Bone marrow aspirate smear — 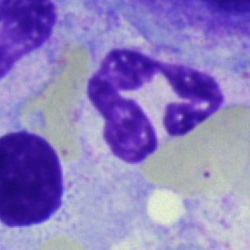
Impression — segmented neutrophil.